Bone marrow smear: 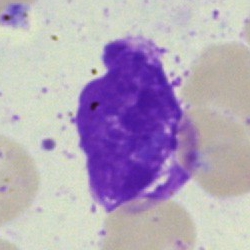
Cell at the center identified as an artifact.